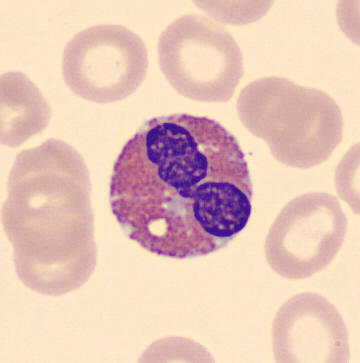
Specimen: peripheral blood film.
Classification: eosinophilic granulocyte.
Lineage: myeloid.